Bone marrow aspirate smear: 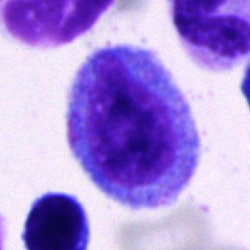The cell type is promyelocyte.